Bone marrow aspirate smear. MGG-stained:
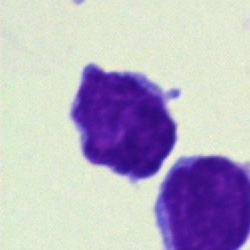
Morphology → lymphocyte.